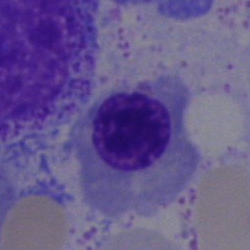

Classification — erythroblast.